Peripheral blood film.
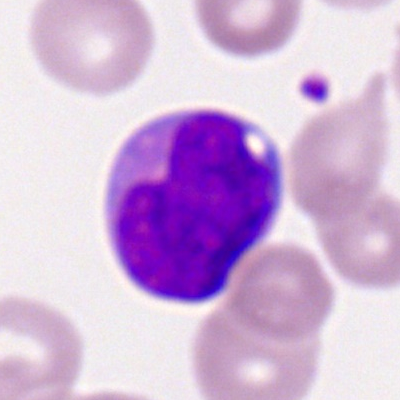 The cell type is myeloblast.